Bone marrow aspirate smear
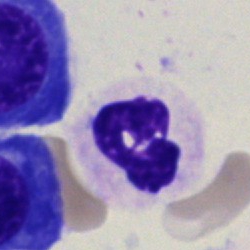 Classification — neutrophil (segmented).